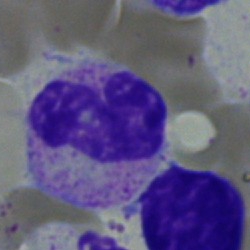
The cell shown is a band neutrophil.